Bone marrow aspirate smear.
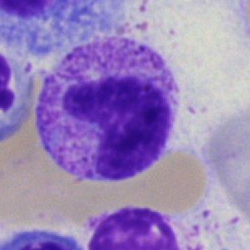
{"cell_type": "metamyelocyte", "lineage": "myeloid"}